Bone marrow smear
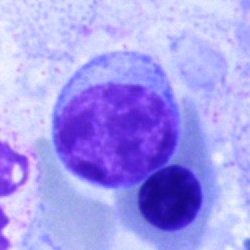Morphological class — lymphocyte.